Cell of interest centered in the field · bone marrow smear
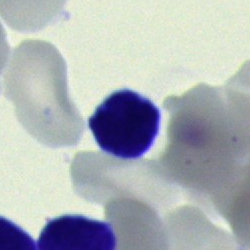
Morphology → lymphocyte.